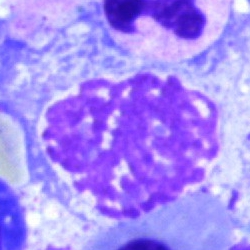Artifact.